Bone marrow aspirate smear
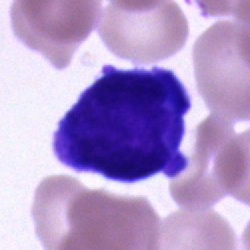

This is an unidentifiable cell.